Bone marrow aspirate smear.
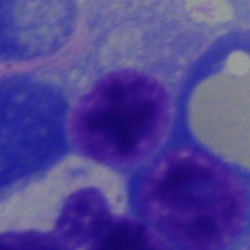 A plasma cell.